Bone marrow aspirate smear; May-Grünwald-Giemsa/Pappenheim stain:
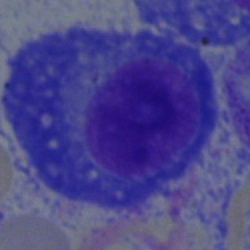 Classification — plasmacyte.